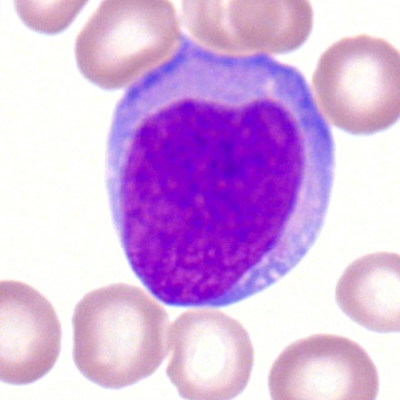{"cell_type": "myeloid blast", "lineage": "myeloid"}